Bone marrow aspirate smear
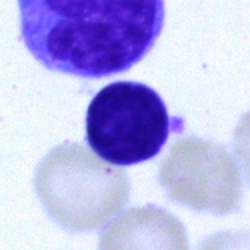Q: What is the morphological classification of this cell?
A: It is a lymphocyte.